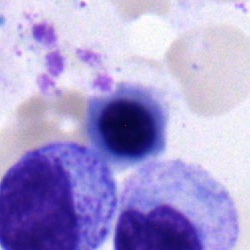Bone marrow aspirate smear, cell at the center — nucleated red blood cell.